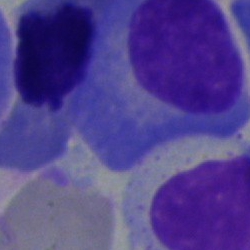

{"cell_type": "plasmacyte", "lineage": "lymphoid"}